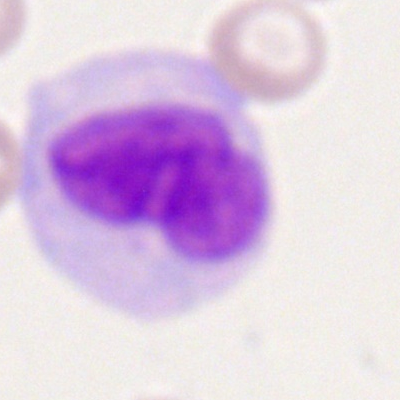

This is a monocyte.